Bone marrow aspirate smear; 40× objective, oil immersion; cropped around one cell: 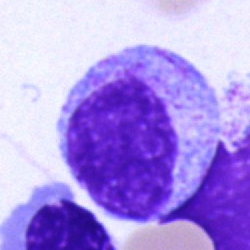

Morphological class — promyelocyte.